Bone marrow smear. Cropped around one cell. Brightfield, 40× oil-immersion objective — 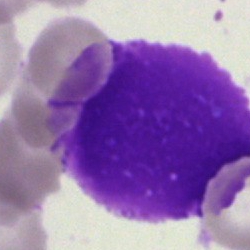
{"cell_type": "artefact"}